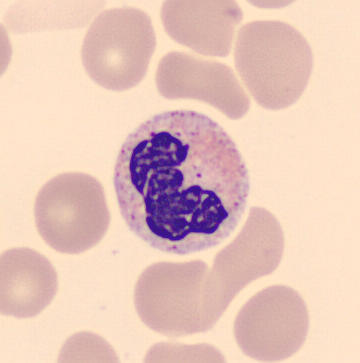Preparation: Imaged on a CellaVision DM96 analyser · peripheral blood film.
Impression — stab cell.